Bone marrow aspirate smear: 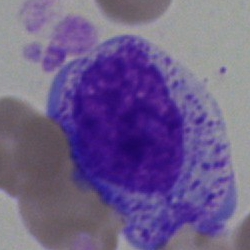

This is a promyelocyte.